Bone marrow smear:
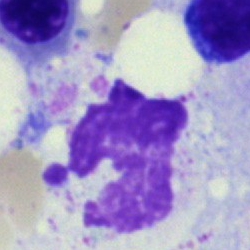 Cell at the center identified as an artifact.